Brightfield, 40× oil-immersion objective. Bone marrow smear:
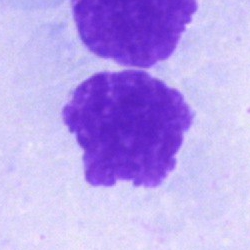
Impression — artifact.